Bone marrow aspirate smear; MGG-stained — 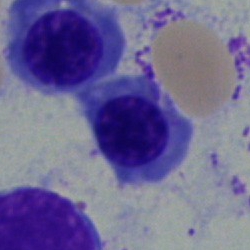A nucleated red cell.